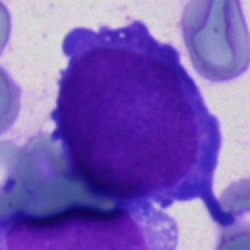
Blast.